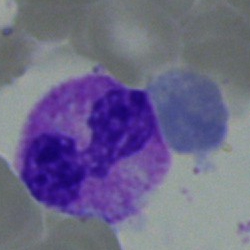
Q: What cell is this?
A: Segmented neutrophil.